Bone marrow aspirate smear:
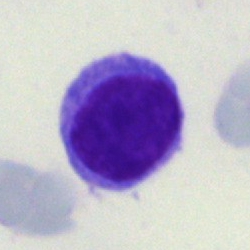

A lymphocyte.